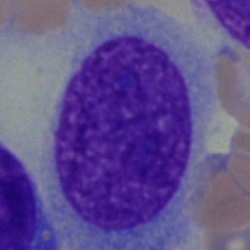Specimen: bone marrow smear.
Classification: blast.